Bone marrow aspirate smear: 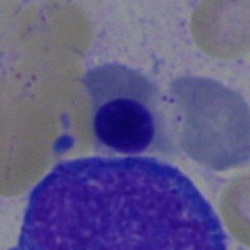

The cell shown is a normoblast.